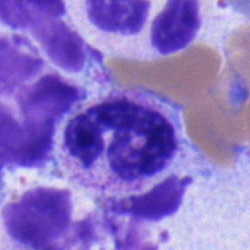 Specimen: bone marrow smear.
Classification: lymphocyte.
Lineage: lymphoid.